Bone marrow smear:
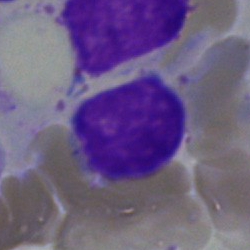

Q: Which cell type is shown here?
A: It is a lymphocyte.